Bone marrow smear; cell of interest centered in the field:
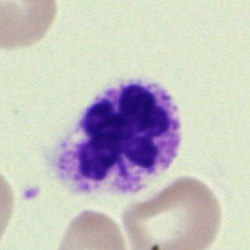
Cell: polymorphonuclear neutrophil.